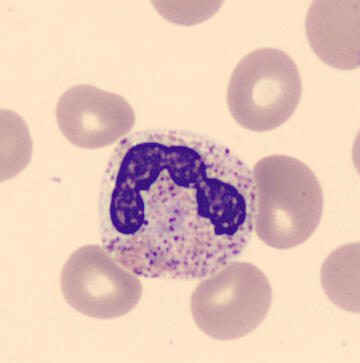
Acquisition: Peripheral blood film.
Morphological class = segmented neutrophil.